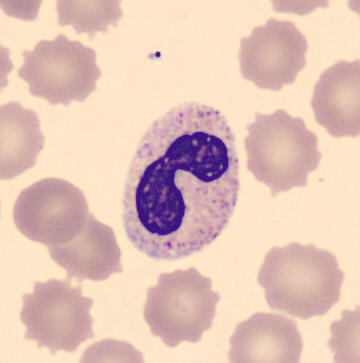
Cell — band-form neutrophil.
Image: Peripheral blood smear.